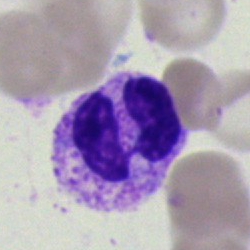 Morphological class — segmented neutrophil.